250×250; bone marrow aspirate smear: 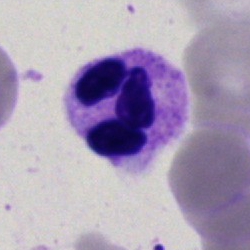

Specimen: bone marrow smear.
Classification: segmented neutrophil.
Lineage: myeloid.